Bone marrow aspirate smear:
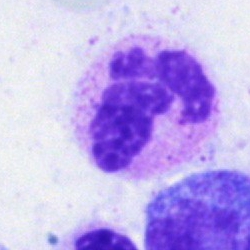Morphology consistent with a segmented neutrophil.